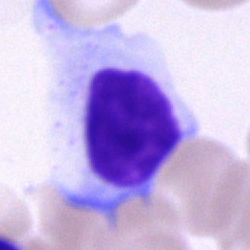

Cell at the center identified as a lymphocyte.